Bone marrow smear · field centered on one cell · 250 by 250 pixels.
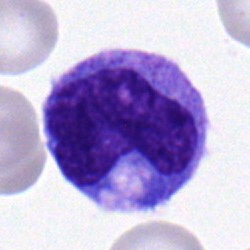
Morphological class — monocyte.